Bone marrow smear:
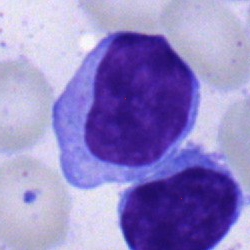 Classification = lymphocyte.